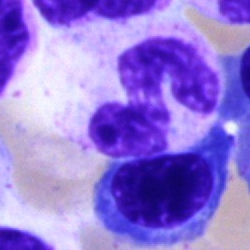 Specimen: bone marrow aspirate smear.
Classification: band-form neutrophil.
Lineage: myeloid.